250×250 · bone marrow aspirate smear — 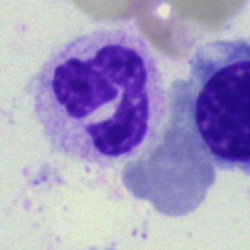
The cell type is neutrophil (segmented).